Bone marrow smear.
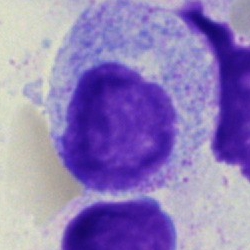

Morphology → myelocyte.